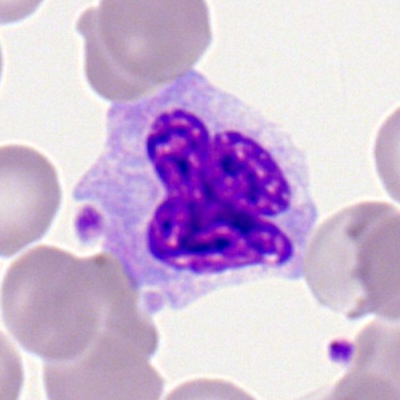 A monocyte.